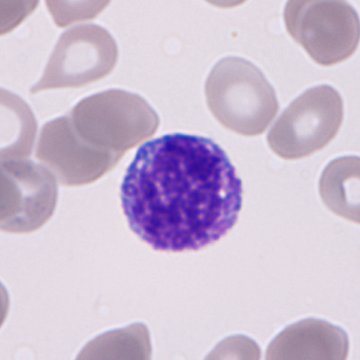Impression — immature granulocyte (promyelocyte, myelocyte or metamyelocyte).